Bone marrow smear.
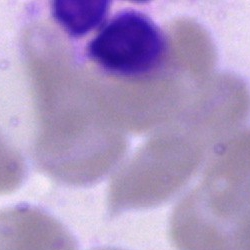 Showing an artefact.